May-Grünwald-Giemsa/Pappenheim stain · bone marrow smear:
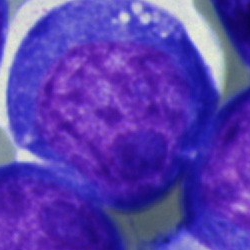

Showing a blast.